Bone marrow aspirate smear. May-Grünwald-Giemsa/Pappenheim stain
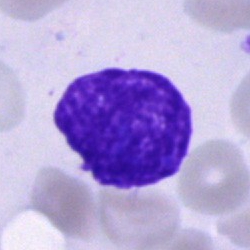
An artifact.